360×363 px · imaged on a CellaVision DM96 analyser · peripheral blood film.
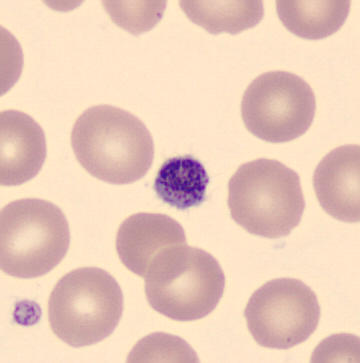

Cell type: platelet.